Peripheral blood smear: 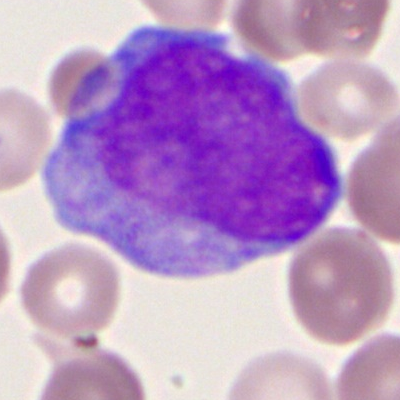 Myeloid blast.